Bone marrow aspirate smear:
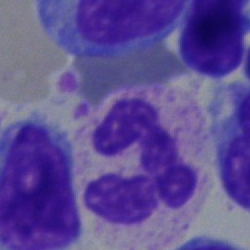 The cell is segmented neutrophil.